Bone marrow aspirate smear:
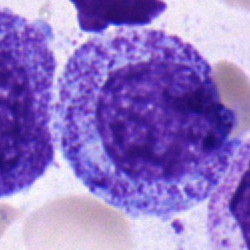
{"cell_type": "myelocyte"}